Bone marrow smear. May-Grünwald-Giemsa stain — 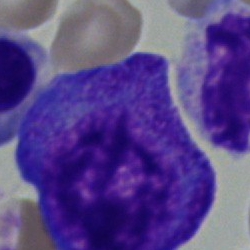 This is a progranulocyte.